250 by 250 pixels; bone marrow aspirate smear
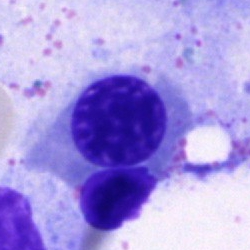Erythroblast.